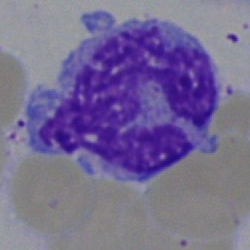{"cell_type": "monocyte"}